Bone marrow smear.
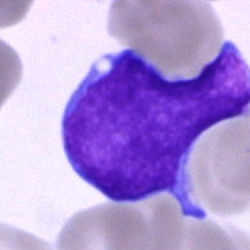
Morphology consistent with a blast.